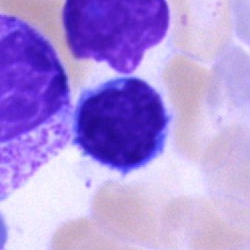

Q: What cell is this?
A: It is a lymphocyte.